Cropped around one cell. Bone marrow aspirate smear. 40× oil immersion.
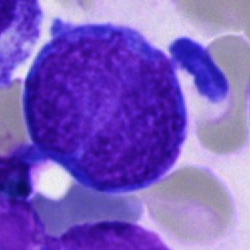
Pronormoblast.